40× oil immersion. Bone marrow aspirate smear — 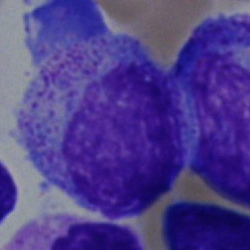Morphological class = promyelocyte.